Bone marrow smear — 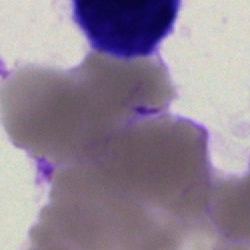

Artefact.